Bone marrow smear. 250×250 px.
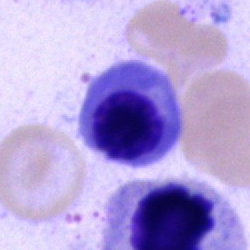

Q: What is shown here?
A: A normoblast.